Bone marrow aspirate smear:
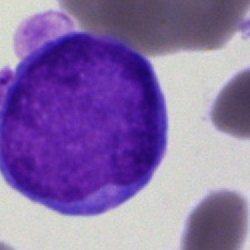

A blast.